Bone marrow aspirate smear — 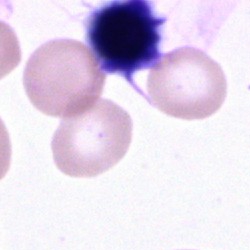
The cell type is unidentifiable cell.